Bone marrow smear. 250 by 250 pixels: 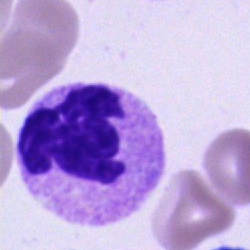Cell at the center identified as a polymorphonuclear neutrophil.